Bone marrow smear. Field centered on one cell
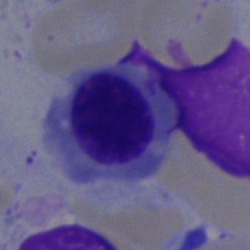Morphological class — normoblast.